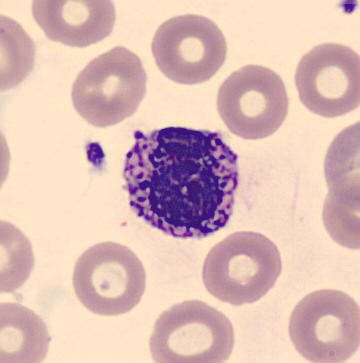{"cell_type": "basophil", "lineage": "myeloid"}